May-Grünwald-Giemsa stain; bone marrow aspirate smear; 40× oil immersion:
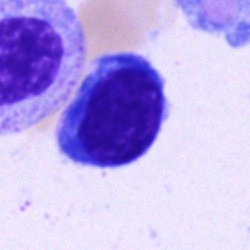 Morphological class: lymphocyte.